Bone marrow aspirate smear; cell of interest centered in the field; 250×250 — 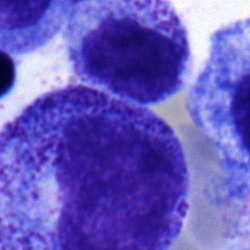The classification is myelocyte.